Bone marrow aspirate smear; brightfield, 40× oil-immersion objective: 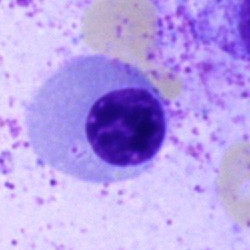
Morphology consistent with a nucleated red cell.